Bone marrow aspirate smear — 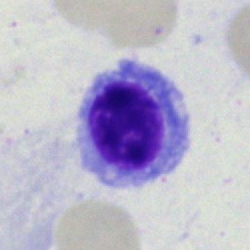

Nucleated red cell.